Bone marrow smear.
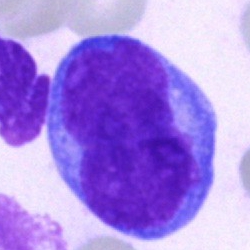 Morphology — blast.